Peripheral blood smear.
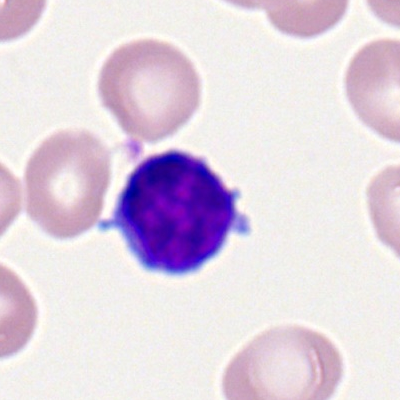Specimen: peripheral blood smear.
Morphological class: typical lymphocyte.